Peripheral blood film: 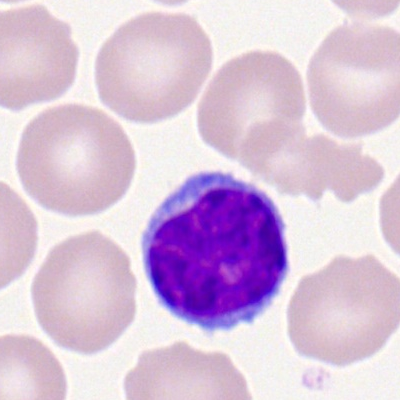

Specimen: peripheral blood film.
Cell: lymphocyte.
Lineage: lymphoid.